Bone marrow smear. Cell of interest centered in the field.
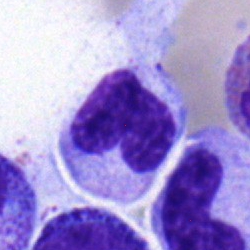 Specimen: bone marrow aspirate smear.
Cell: neutrophil (band).